Bone marrow smear:
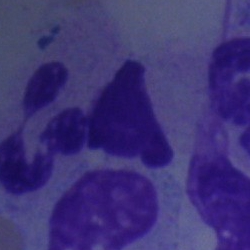

Morphology consistent with an artefact.